Bone marrow smear.
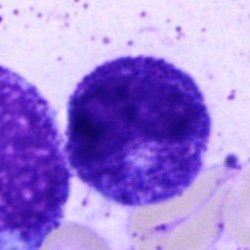Progranulocyte.